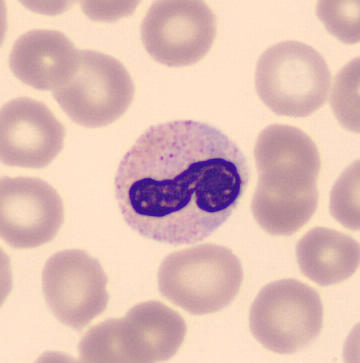 Peripheral blood film; field centered on one cell.

A stab cell.